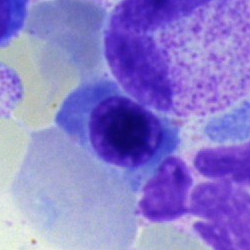

Bone marrow smear showing a nucleated red blood cell.